Bone marrow smear; May-Grünwald-Giemsa stain; cropped around one cell
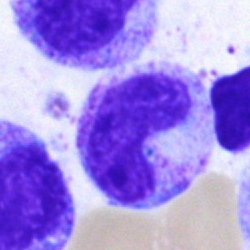
Cell at the center identified as a neutrophil (band).